Bone marrow smear · May-Grünwald-Giemsa stain — 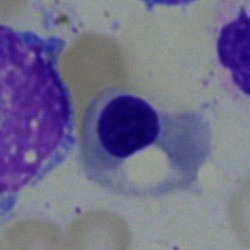Morphological class = erythroblast.